Bone marrow smear · 250×250.
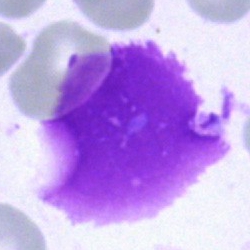 Q: What is shown here?
A: Artifact.